Single-cell crop; May-Grünwald-Giemsa stain; bone marrow aspirate smear — 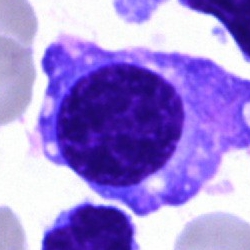 Classification — plasma cell.